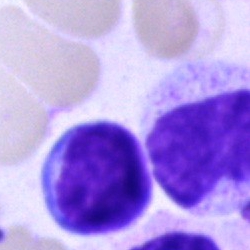Bone marrow aspirate smear, cell at the center — lymphocyte.